Bone marrow smear:
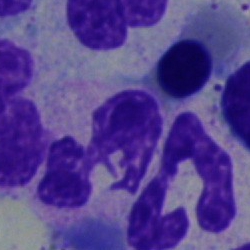 Cell type: polymorphonuclear neutrophil.